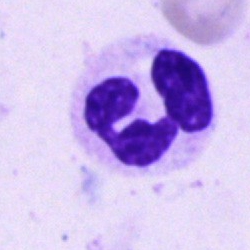 Showing a neutrophil (segmented).